Peripheral blood film.
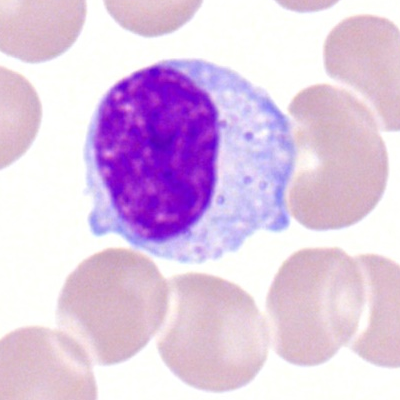

Lymphocyte.